Bone marrow aspirate smear: 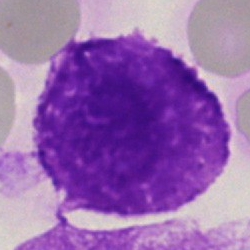

Morphology → artefact.